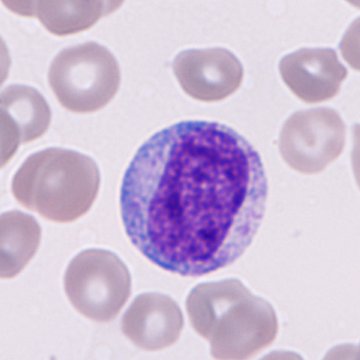 Showing an immature granulocyte (promyelocyte, myelocyte or metamyelocyte). 360 by 360 pixels; peripheral blood smear; imaged on a CellaVision DM96 analyser.